Bone marrow smear; 250 by 250 pixels.
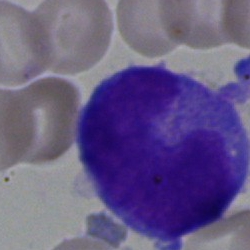
Q: What is shown here?
A: It is a monocyte.